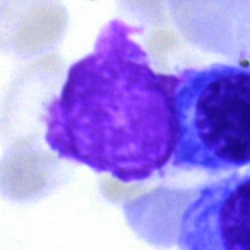
The cell shown is an artefact.